Brightfield microscopy, 40× oil immersion; 250×250 px; bone marrow aspirate smear — 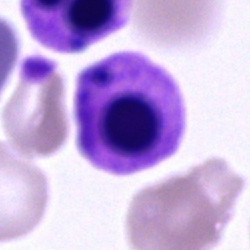

Impression → unidentifiable cell.